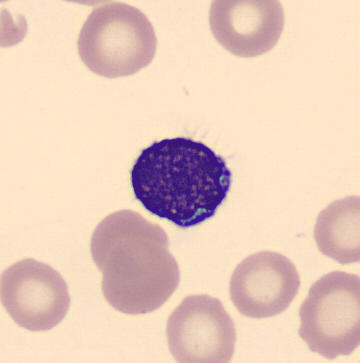

Morphology consistent with a lymphocyte.
Field centered on one cell · peripheral blood film.